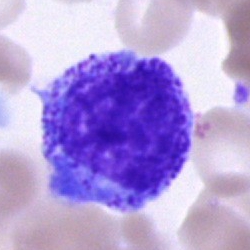
Bone marrow smear showing a progranulocyte.